Bone marrow aspirate smear.
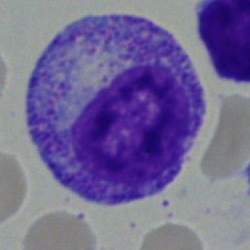 Specimen: bone marrow smear.
Morphological class: myelocyte.
Lineage: myeloid.